Peripheral blood film. May Grünwald-Giemsa stain. Automated cell imaging (CellaVision DM96) — 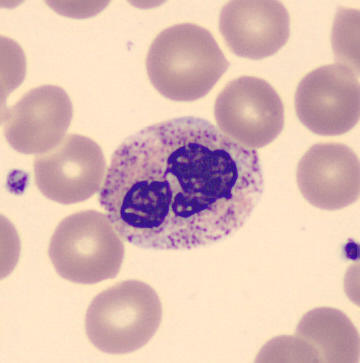 Showing a segmented neutrophil.